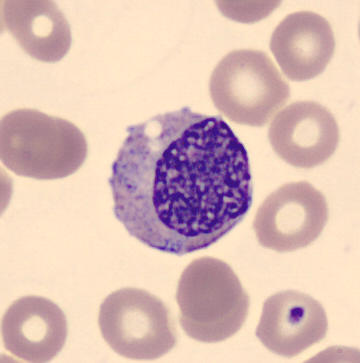
The cell is myelocyte.